Bone marrow smear · image size 250×250
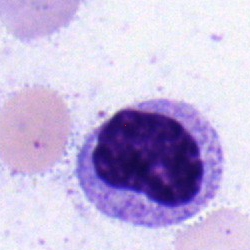 Morphology → metamyelocyte.